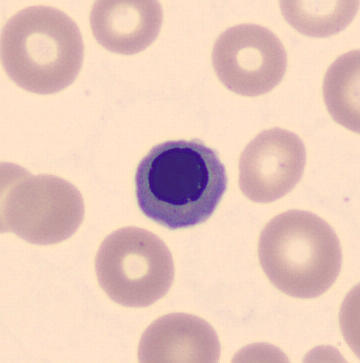Acquisition: Peripheral blood smear · 360 by 363 pixels.
Classification — nucleated red cell.